Peripheral blood film.
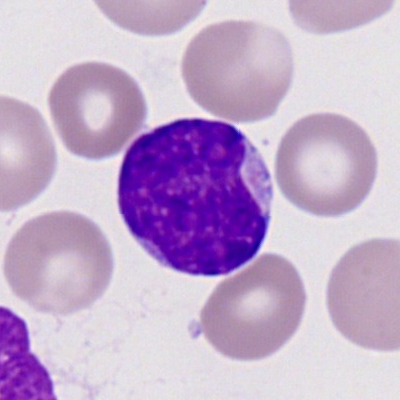Impression — myeloblast.